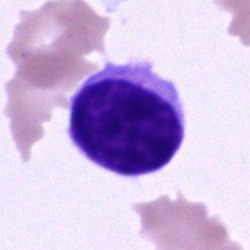
Cell = hairy cell.